250 by 250 pixels. Bone marrow smear
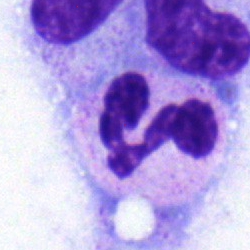

Showing a polymorphonuclear neutrophil.